Peripheral blood smear — 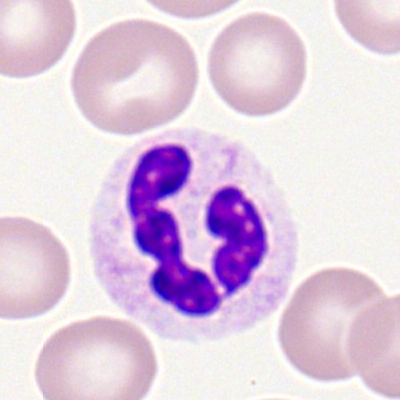

Morphology consistent with a neutrophil (segmented).